Bone marrow aspirate smear
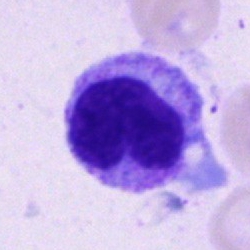

Neutrophil (band).